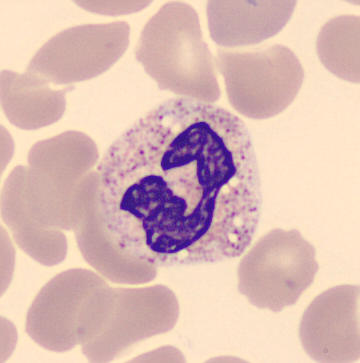
Preparation: Peripheral blood smear.
Q: What cell is this?
A: This is a neutrophil (segmented).